MGG-stained; bone marrow smear:
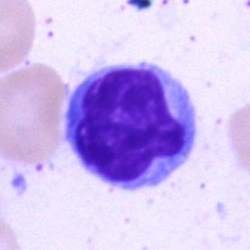

Classification — lymphocyte.